Bone marrow aspirate smear:
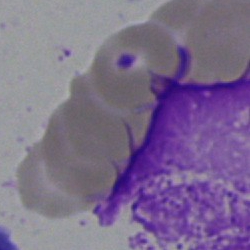

Classification = artifact.